Bone marrow aspirate smear — 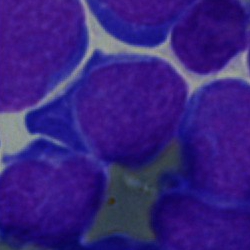
Morphology consistent with a blast.